Bone marrow smear
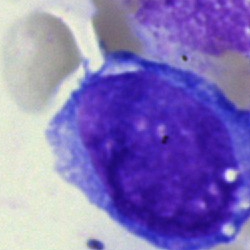

A blast.